Bone marrow aspirate smear:
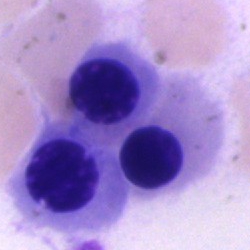
Nucleated red blood cell.